Bone marrow smear:
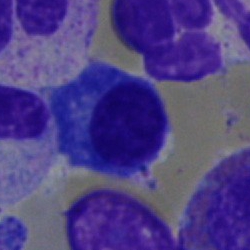
Cell = plasmacyte.